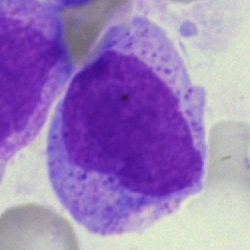
A blast cell.